Bone marrow smear
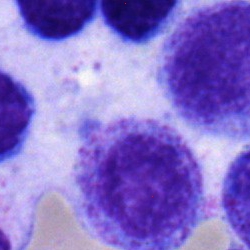The cell shown is a lymphocyte.